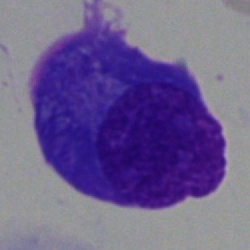Morphology → plasma cell.